Bone marrow smear — 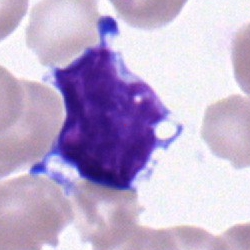

Impression → lymphocyte.